Bone marrow smear. Cropped around one cell. 250×250 px.
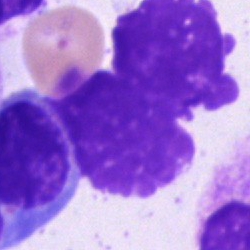 Cell type = artefact.